Bone marrow smear
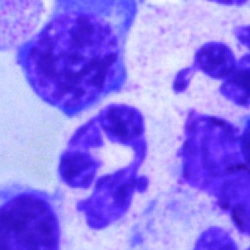 Morphological class — segmented neutrophil.